M8 digital microscope (Precipoint), 100× oil immersion; peripheral blood smear: 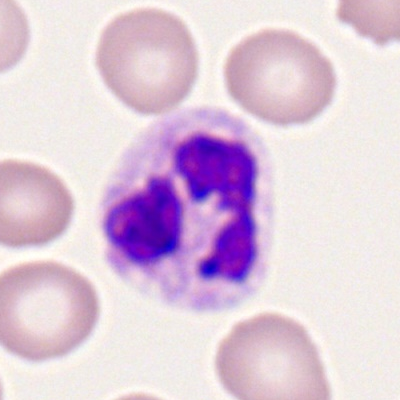Showing a polymorphonuclear neutrophil.